Peripheral blood film
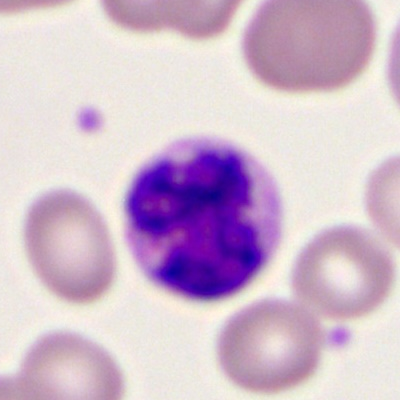

Q: Identify the cell.
A: It is a segmented neutrophil.